Bone marrow smear — 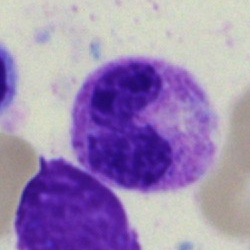
Specimen: bone marrow smear.
Classification: neutrophil (segmented).
Lineage: myeloid.